Peripheral blood smear; M8 digital microscope (Precipoint), 100× oil immersion:
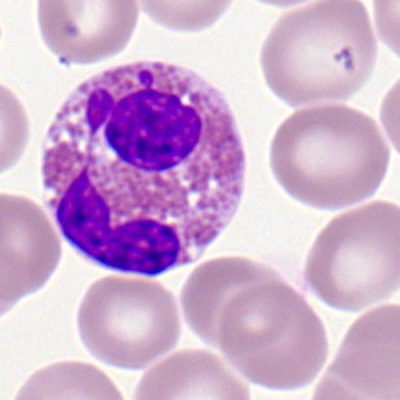
Q: What type of cell is this?
A: This is an eosinophilic granulocyte.